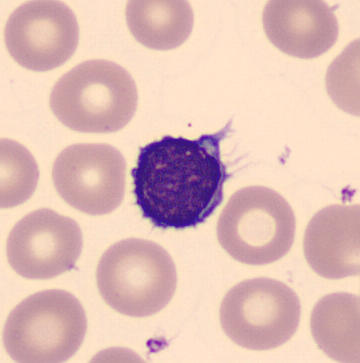
Impression → lymphocyte.

Image size 360×363. Peripheral blood smear. Automated cell imaging (CellaVision DM96).